Bone marrow aspirate smear. Pappenheim-stained. Single-cell crop.
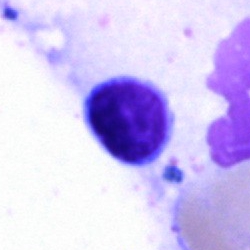
Lymphocyte.